Bone marrow aspirate smear. 40× oil immersion. May-Grünwald-Giemsa stain:
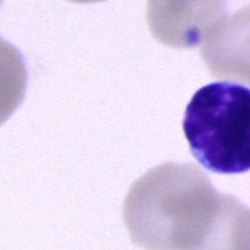 Impression → lymphocyte.